Bone marrow smear:
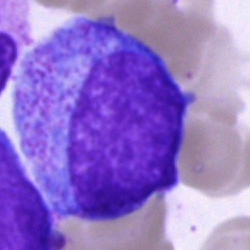 Morphology consistent with a progranulocyte.